100× oil immersion, 14.14 px/µm; peripheral blood film:
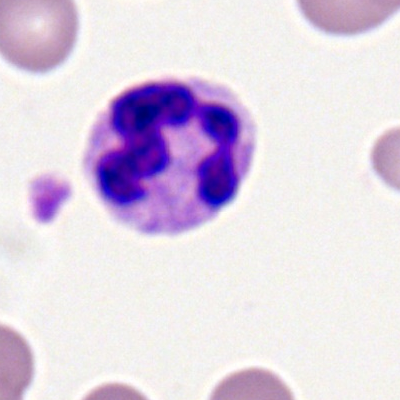
Q: What is the morphological classification of this cell?
A: It is a neutrophil (segmented).